Bone marrow aspirate smear
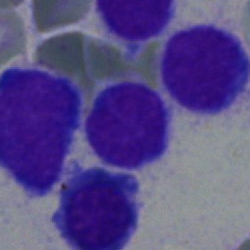{"cell_type": "lymphocyte", "lineage": "lymphoid"}